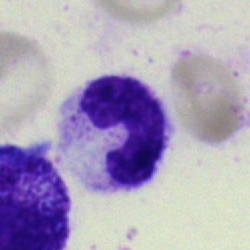Morphological class — stab cell.